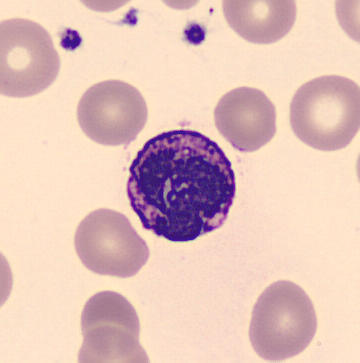
Q: What is this?
A: A basophil.

Image: Peripheral blood smear. 360×363.